40× objective, oil immersion; May-Grünwald-Giemsa stain; bone marrow smear.
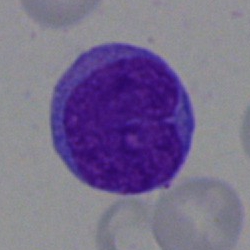 Specimen: bone marrow smear.
Morphological class: blast.